Peripheral blood film: 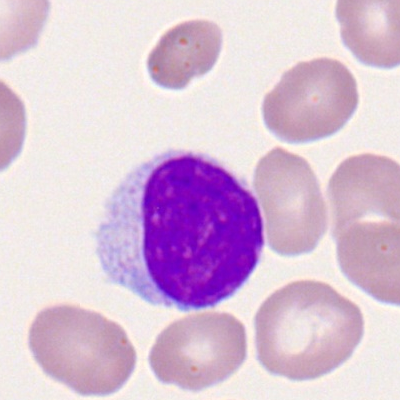
This is a lymphocyte.